Bone marrow aspirate smear:
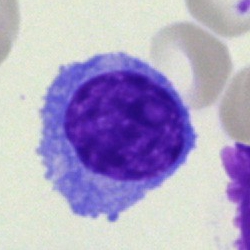

{"cell_type": "lymphocyte"}